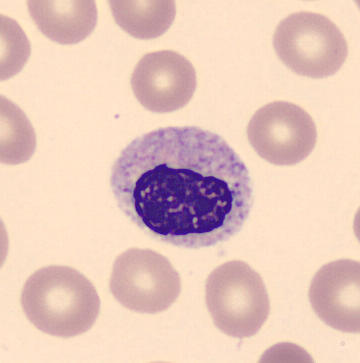

Cell: metamyelocyte.